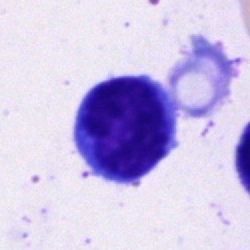Q: Identify the cell.
A: This is a lymphocyte.